Bone marrow smear — 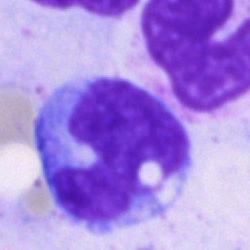Q: Identify the cell.
A: A monocyte.